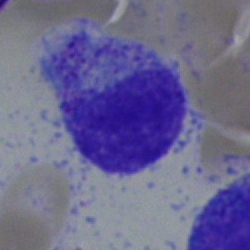
Q: What cell is this?
A: Myelocyte.